250 by 250 pixels. Bone marrow aspirate smear — 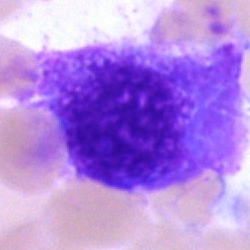 Morphological class — artefact.